MGG-stained · bone marrow smear
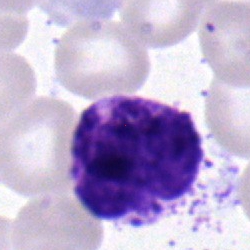

A basophil.